Image size 250×250; bone marrow aspirate smear; 40× objective, oil immersion.
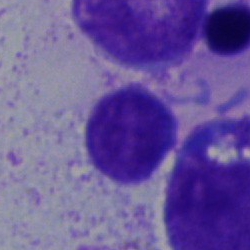
This is a lymphocyte.